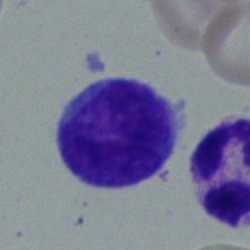
{"cell_type": "blast"}